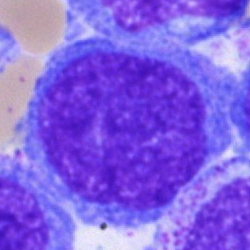
Cell at the center identified as a blast.